Bone marrow smear: 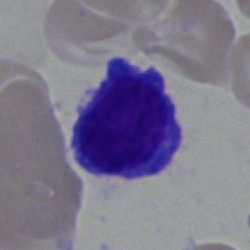

Specimen: bone marrow smear.
Morphological class: plasmacyte.